Bone marrow smear. Brightfield, 40× oil-immersion objective: 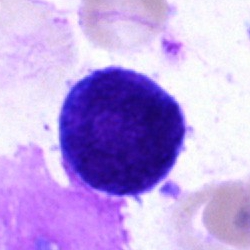 The morphological class is blast.